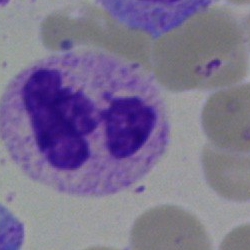A neutrophil (segmented) on a bone marrow smear.